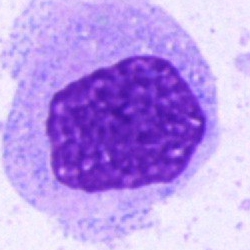 Morphological class: plasma cell.